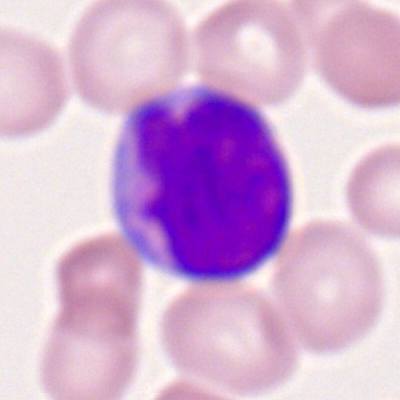
Peripheral blood film, cell at the center — myeloid blast.